Bone marrow smear — 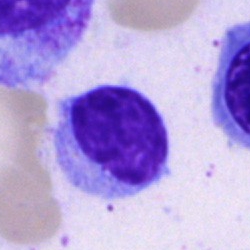
Morphological class — lymphocyte.